40× objective, oil immersion. Bone marrow smear:
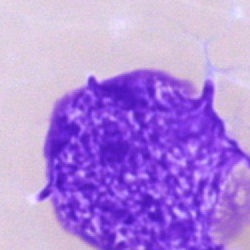Q: What is shown here?
A: An artifact.